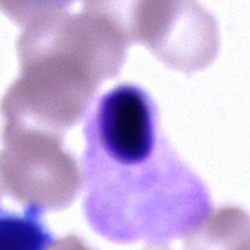Specimen: bone marrow aspirate smear.
Cell type: artifact.